Bone marrow aspirate smear: 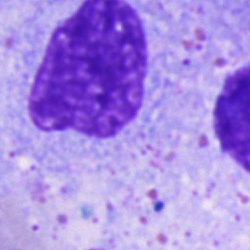
Cell at the center identified as an artifact.